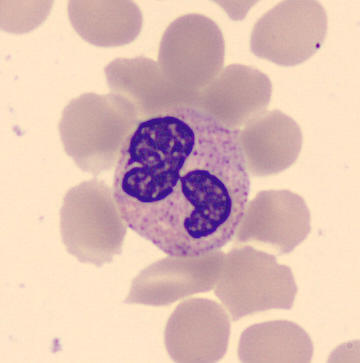
Identified as a segmented neutrophil.
Preparation: Peripheral blood smear; 360×363.